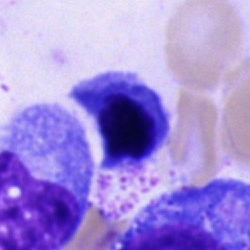
Specimen: bone marrow aspirate smear.
Morphological class: unidentifiable cell.